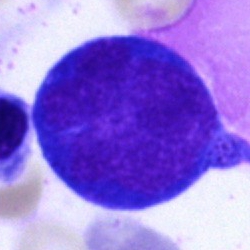

Specimen: bone marrow aspirate smear.
Classification: erythroblast.